Bone marrow aspirate smear
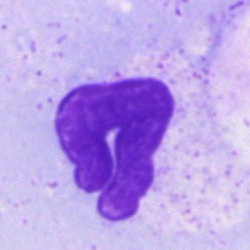
Classification: artifact.